Bone marrow aspirate smear:
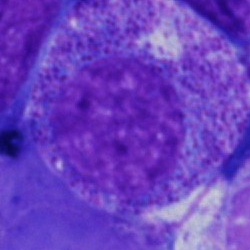{"cell_type": "progranulocyte", "lineage": "myeloid"}